Bone marrow aspirate smear: 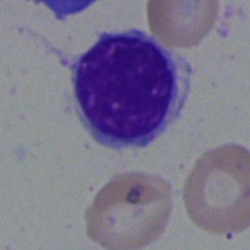This is a lymphocyte.